Bone marrow aspirate smear; MGG-stained; 250×250 px
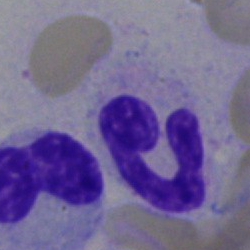 The cell shown is a neutrophil (segmented).